Bone marrow smear. 250×250. 40× objective, oil immersion: 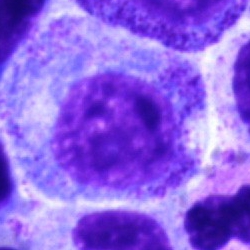Q: What is the morphological classification of this cell?
A: Promyelocyte.